Image size 250×250 · bone marrow smear — 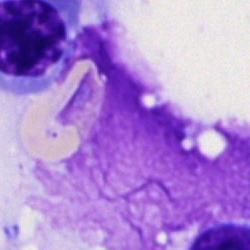 The cell shown is an artefact.